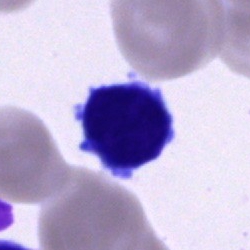
{"cell_type": "lymphocyte", "lineage": "lymphoid"}